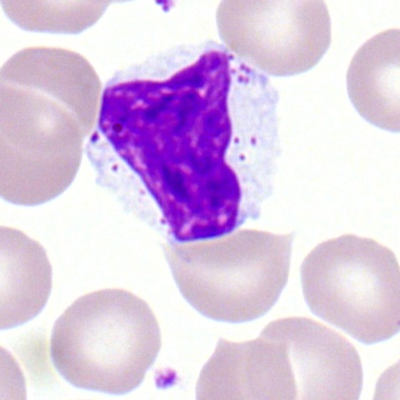

A typical lymphocyte.